250×250 px; bone marrow aspirate smear:
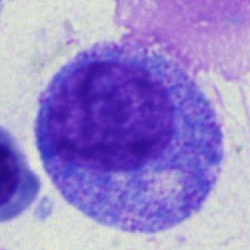 Morphology consistent with a promyelocyte.